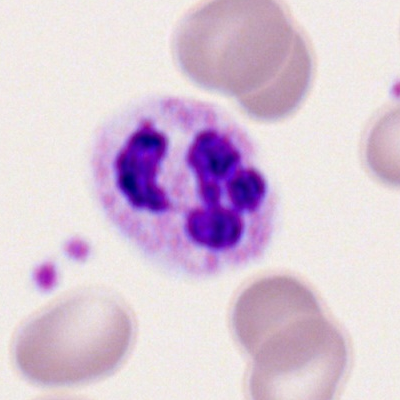 Peripheral blood smear showing a neutrophil (segmented).